Bone marrow smear · May-Grünwald-Giemsa/Pappenheim stain: 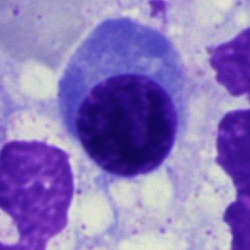Classification: nucleated red blood cell.